Peripheral blood film.
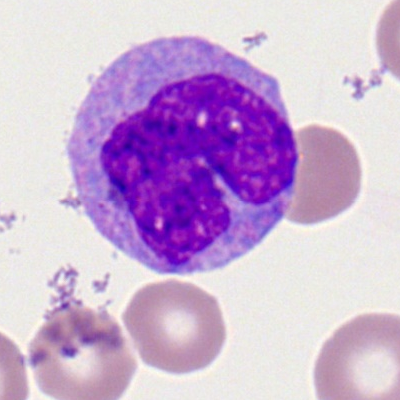 Cell type — monocyte.